Bone marrow aspirate smear: 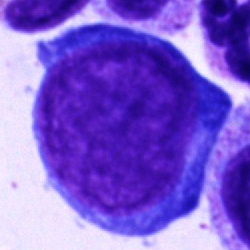

Classification — pronormoblast.